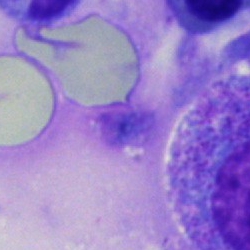

This is an artifact.